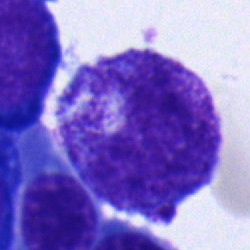 The cell is metamyelocyte.